Bone marrow smear. May-Grünwald-Giemsa stain: 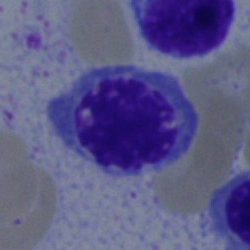 Morphology — nucleated red blood cell.